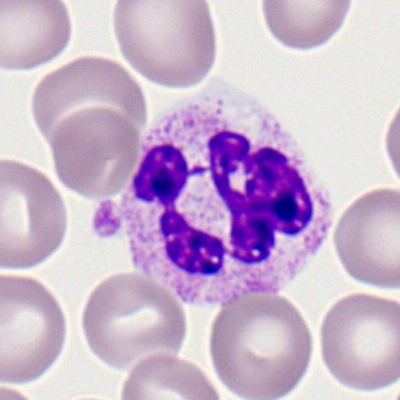 A neutrophil (segmented).